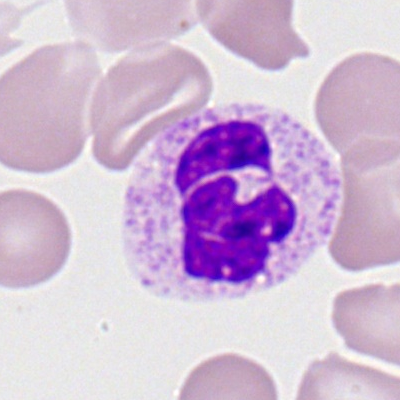Showing a segmented neutrophil.